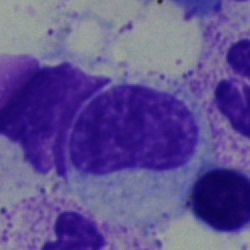 Metamyelocyte.